Bone marrow aspirate smear: 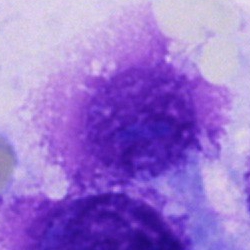 An other cell.